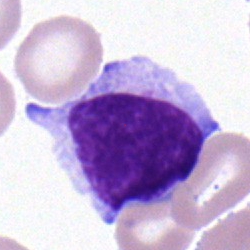
Q: Which cell type is shown here?
A: Lymphocyte.